Romanowsky-stained · peripheral blood smear — 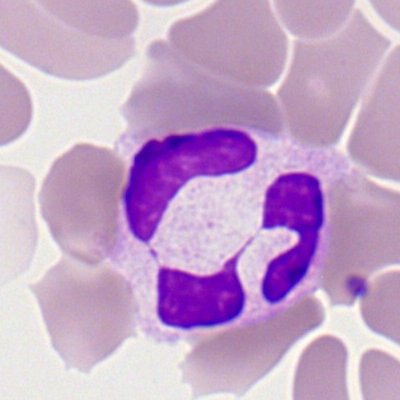

Q: What type of cell is this?
A: A polymorphonuclear neutrophil.